400×400 px; peripheral blood smear.
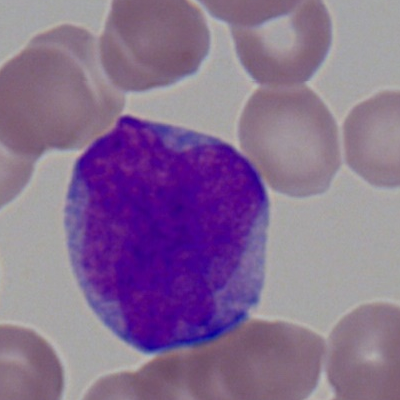
Q: What is the morphological classification of this cell?
A: It is a myeloid blast.